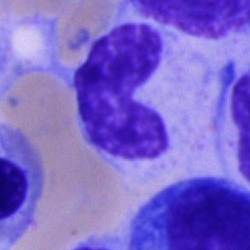 Morphological class — metamyelocyte.